Bone marrow smear · Pappenheim-stained — 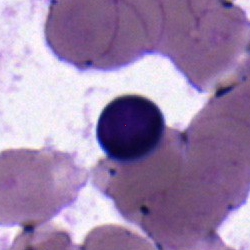 Lymphocyte.